Single-cell crop. Bone marrow smear. 250×250 px
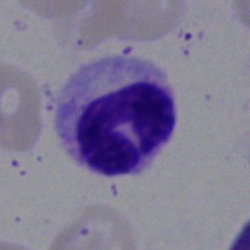

A polymorphonuclear neutrophil.